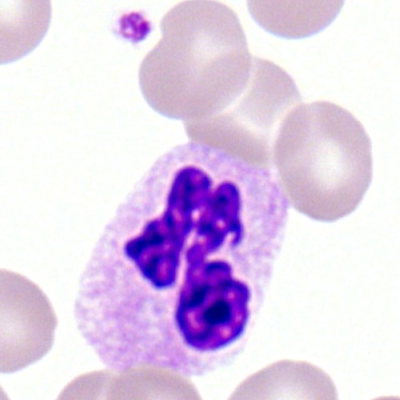Q: What is the morphological classification of this cell?
A: It is a polymorphonuclear neutrophil.